Bone marrow smear. Brightfield microscopy, 40× oil immersion
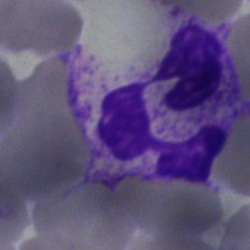The cell is neutrophil (segmented).